Bone marrow smear. Cropped around one cell.
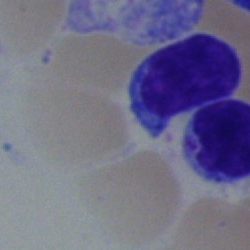Cell: lymphocyte.